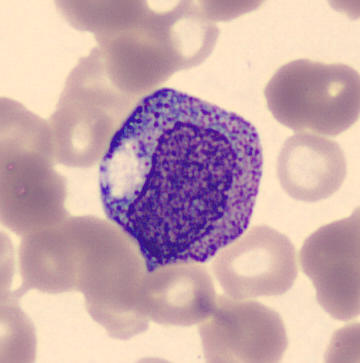
Classification — promyelocyte.

Image: Imaged on a CellaVision DM96 analyser. Peripheral blood film.